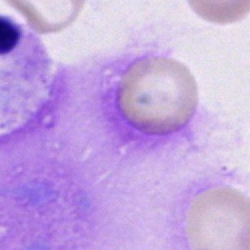Specimen: bone marrow smear.
Morphological class: artifact.